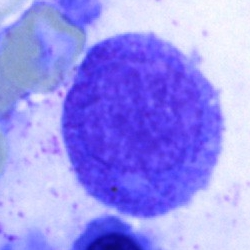

{"cell_type": "promyelocyte"}